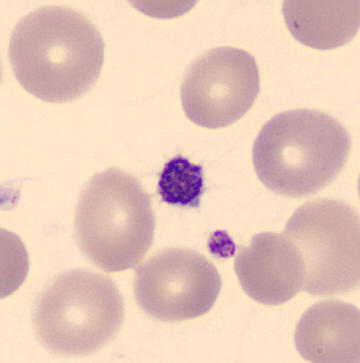Peripheral blood film. Classification = thrombocyte.